Peripheral blood film.
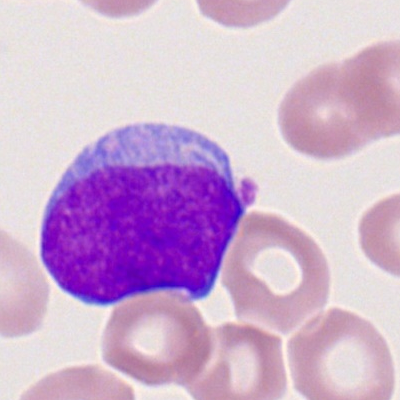A myeloblast.